400 by 400 pixels. Romanowsky-stained. Peripheral blood smear: 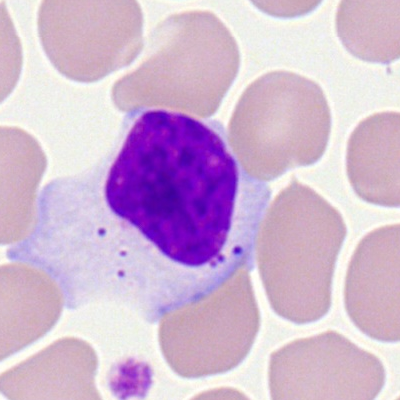Q: What cell is this?
A: It is a typical lymphocyte.